Bone marrow aspirate smear — 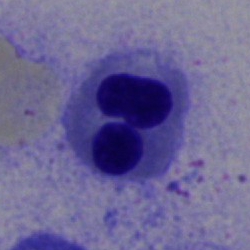 Classification: nucleated red cell.